Bone marrow aspirate smear · 250 by 250 pixels — 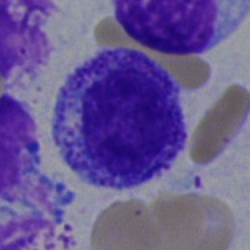Morphological class: myelocyte.